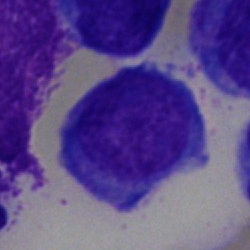

The cell type is blast.